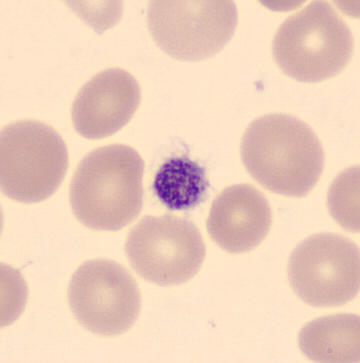
Q: What is this?
A: This is a platelet (thrombocyte).
Preparation: Peripheral blood smear.